Bone marrow aspirate smear. 40× objective, oil immersion — 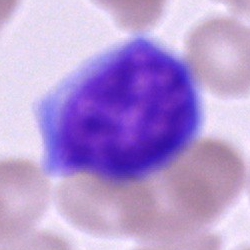 Blast.